Bone marrow aspirate smear: 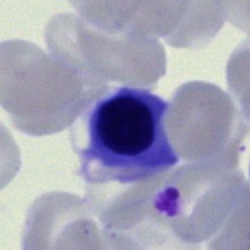{"cell_type": "normoblast", "lineage": "erythroid"}